Bone marrow aspirate smear — 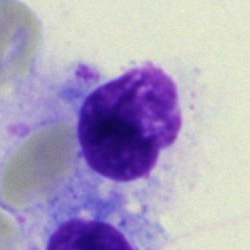

Classification — artefact.